Bone marrow aspirate smear — 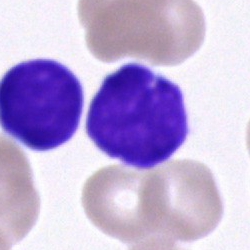 Impression → lymphocyte.